250×250 · bone marrow smear · May-Grünwald-Giemsa/Pappenheim stain — 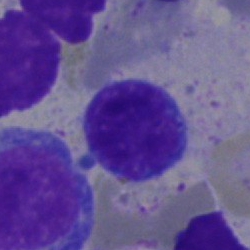
The morphological class is lymphocyte.